Bone marrow aspirate smear:
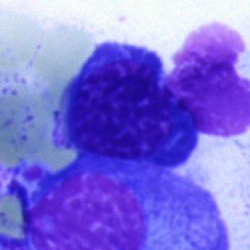
Specimen: bone marrow aspirate smear.
Cell type: normoblast.
Lineage: erythroid.